Bone marrow aspirate smear — 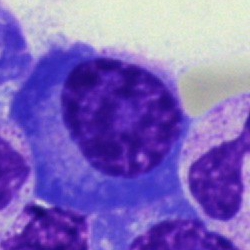Cell — plasma cell.